Bone marrow smear: 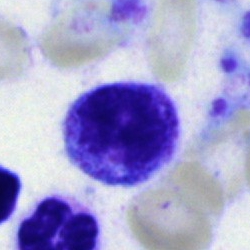

The classification is unidentifiable cell.